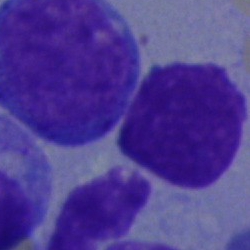Q: What is shown here?
A: It is an artefact.